40× oil immersion. Bone marrow aspirate smear
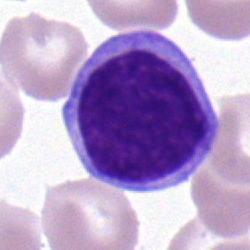 Lymphocyte.